250×250. Bone marrow aspirate smear. MGG-stained — 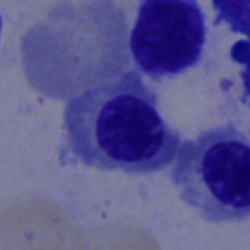

This is a nucleated red blood cell.